Bone marrow smear; 250×250:
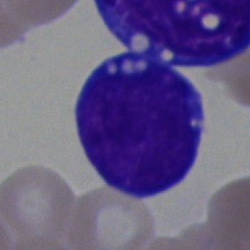Classification: blast cell.